Bone marrow smear. 250×250:
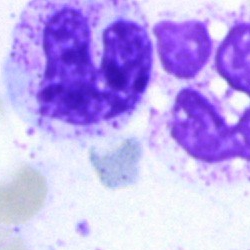Morphology — stab cell.